Bone marrow smear — 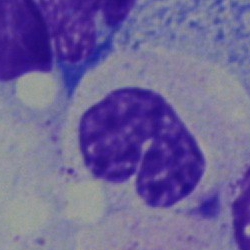 {"cell_type": "neutrophil (band)", "lineage": "myeloid"}